Field centered on one cell; bone marrow smear — 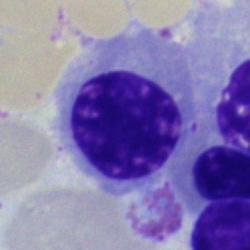 The morphological class is erythroblast.